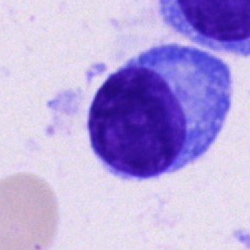
Classification — plasma cell.